Bone marrow smear: 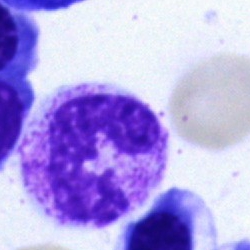

Specimen: bone marrow smear.
Cell: neutrophil (segmented).
Lineage: myeloid.